360×363. Cropped around one cell. Peripheral blood smear.
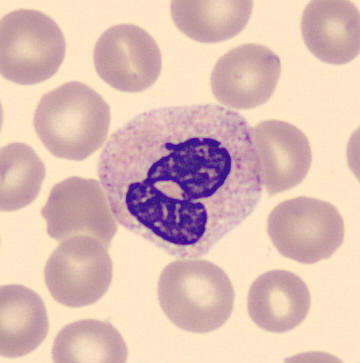
Cell type — neutrophil (segmented).